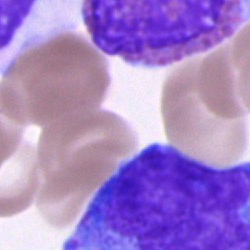Single-cell crop from a bone marrow smear: unidentifiable cell.